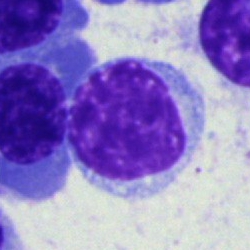

Morphology — lymphocyte.